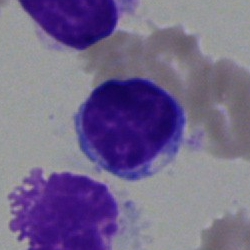 Cell type = lymphocyte.